250×250 px; bone marrow aspirate smear; brightfield, 40× oil-immersion objective — 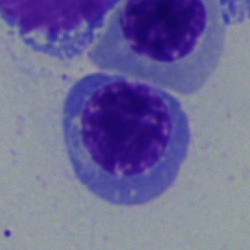
Erythroblast.